Brightfield, 40× oil-immersion objective. Bone marrow aspirate smear. 250 by 250 pixels
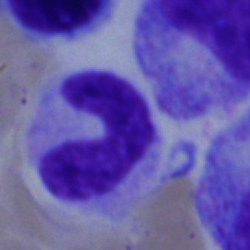
Cell type — neutrophil (band).